Bone marrow aspirate smear — 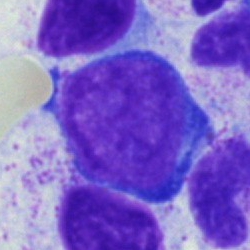
The cell shown is a proerythroblast.